Bone marrow aspirate smear
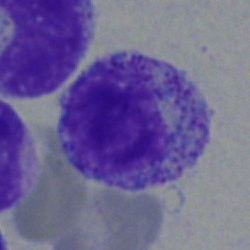Morphological class = myelocyte.